40× objective, oil immersion · bone marrow aspirate smear:
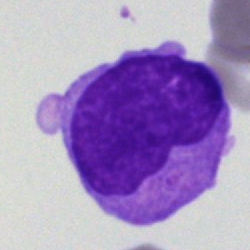

Cell — blast cell.